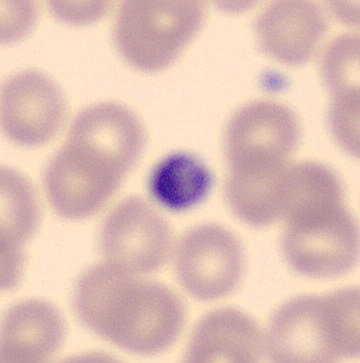Preparation: CellaVision DM96. 360×363 px. Peripheral blood film. Identified as a platelet.